Bone marrow aspirate smear · field centered on one cell.
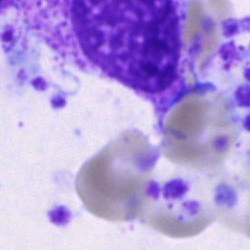 Morphology consistent with an artefact.